Bone marrow smear
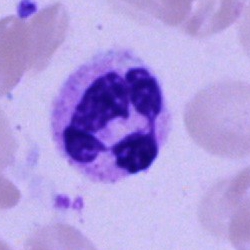

Cell at the center identified as a polymorphonuclear neutrophil.